Cropped around one cell. Bone marrow smear. 40× oil immersion: 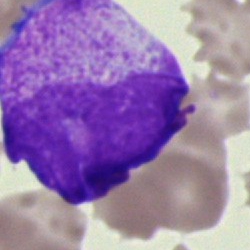 Blast cell.